Bone marrow aspirate smear
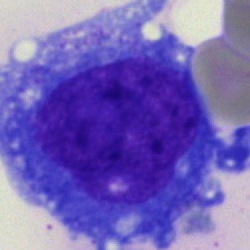Showing a blast.